Bone marrow aspirate smear. Brightfield, 40× oil-immersion objective
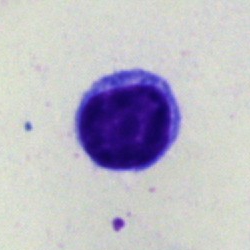Q: What is the morphological classification of this cell?
A: This is a lymphocyte.